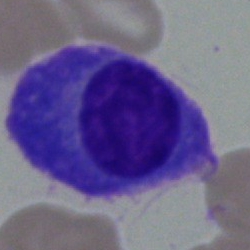 Cell at the center identified as a plasmacyte.